May-Grünwald-Giemsa stain · bone marrow smear: 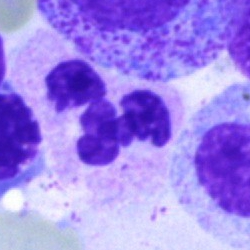

Cell at the center identified as a neutrophil (segmented).